Bone marrow aspirate smear · image size 250×250
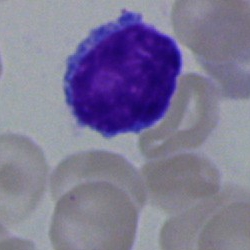Impression — lymphocyte.